Image size 400×400. Peripheral blood film. Brightfield, 100× oil-immersion objective
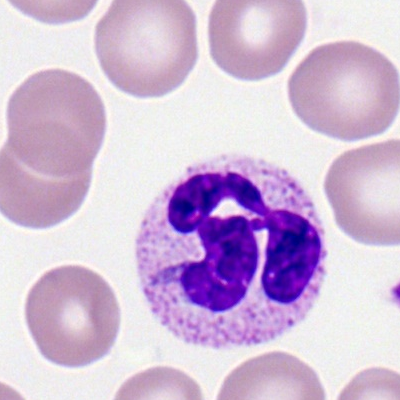
Cell at the center identified as a segmented neutrophil.